Bone marrow aspirate smear: 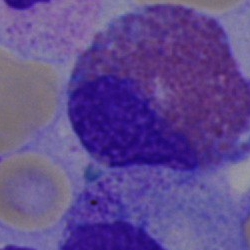
{"cell_type": "eosinophilic granulocyte"}